May-Grünwald-Giemsa stain · bone marrow aspirate smear: 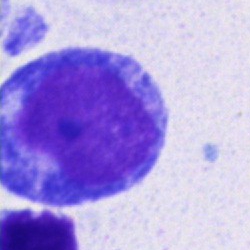Impression — blast.